Bone marrow smear: 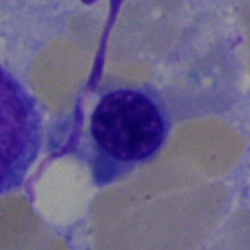
Impression → normoblast.